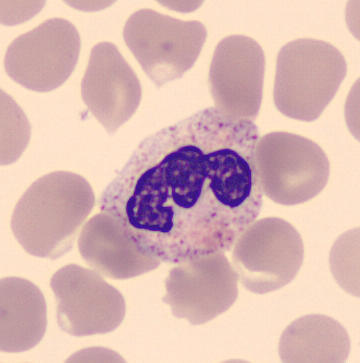Q: What type of cell is this?
A: A segmented neutrophil.